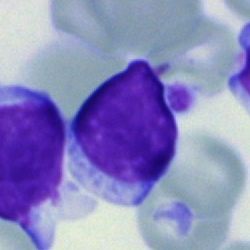
{"cell_type": "lymphocyte", "lineage": "lymphoid"}